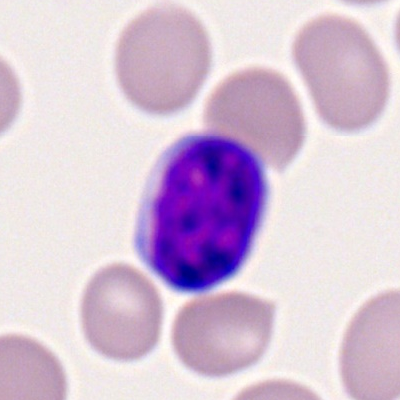

Single-cell crop from a peripheral blood smear: typical lymphocyte.